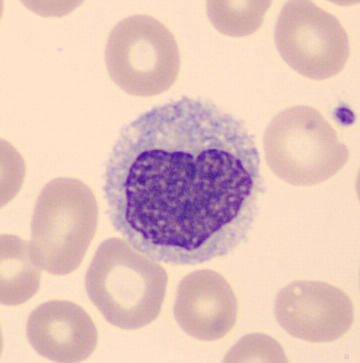Cell at the center identified as a monocyte.

Acquisition: MGG stain · peripheral blood smear · CellaVision DM96 digital cell image.